Bone marrow aspirate smear.
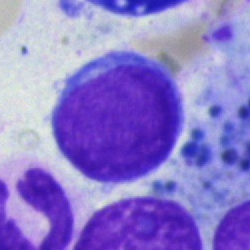

Classification: blast cell.